Peripheral blood smear: 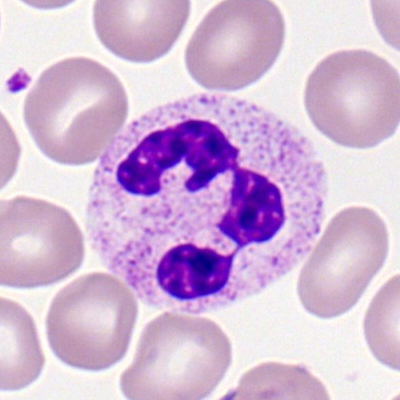 This is a neutrophil (segmented).